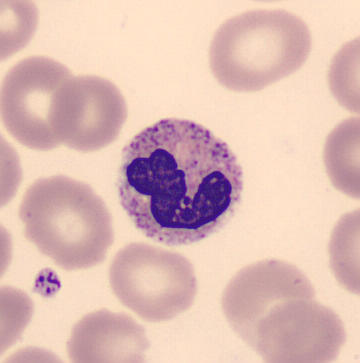360×363 · peripheral blood smear.

Showing a band neutrophil.